Bone marrow aspirate smear — 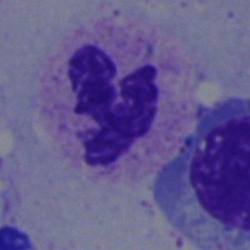 This is a segmented neutrophil.